Bone marrow aspirate smear.
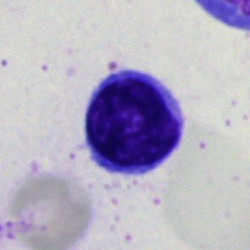Cell type = lymphocyte.